Single-cell crop · bone marrow aspirate smear
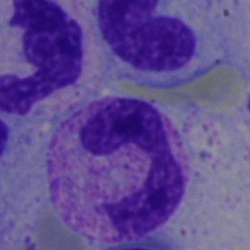 Specimen: bone marrow smear.
Cell type: neutrophil (segmented).